Bone marrow smear:
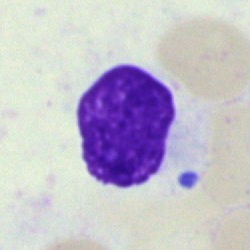

The cell type is artefact.